Peripheral blood smear:
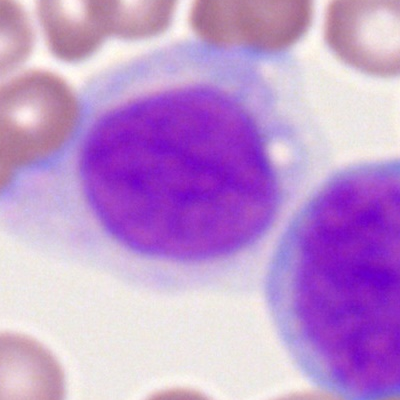Cell: monocyte.